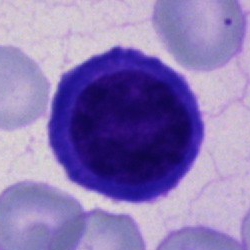Specimen: bone marrow smear.
Morphological class: nucleated red cell.
Lineage: erythroid.